Peripheral blood film:
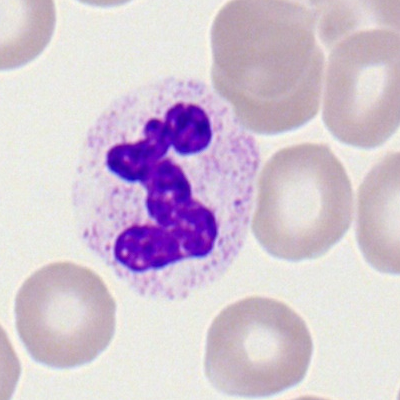
Specimen: peripheral blood film.
Morphological class: neutrophil (segmented).
Lineage: myeloid.